Bone marrow smear: 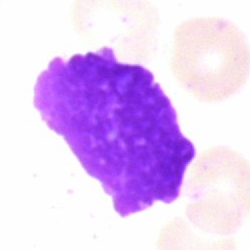Cell at the center identified as an artifact.